Bone marrow smear; May-Grünwald-Giemsa/Pappenheim stain:
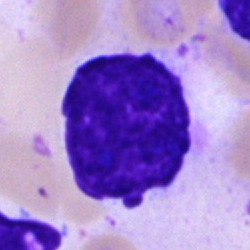

The cell shown is an artifact.